Bone marrow smear
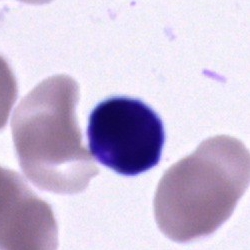
Cell type — unidentifiable cell.